Bone marrow smear · May-Grünwald-Giemsa/Pappenheim stain · 40× objective, oil immersion: 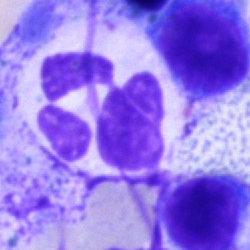

Q: Identify the cell.
A: It is a polymorphonuclear neutrophil.